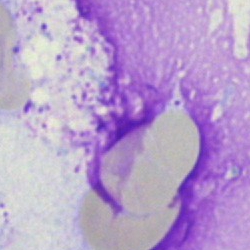
Q: What is shown here?
A: It is an artifact.